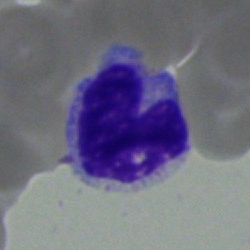 This is a monocyte.